Bone marrow smear. Cropped around one cell. Image size 250×250.
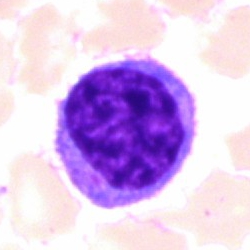 Cell type: plasmacyte.